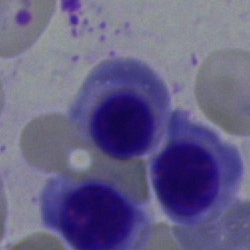 Nucleated red blood cell.